Peripheral blood film: 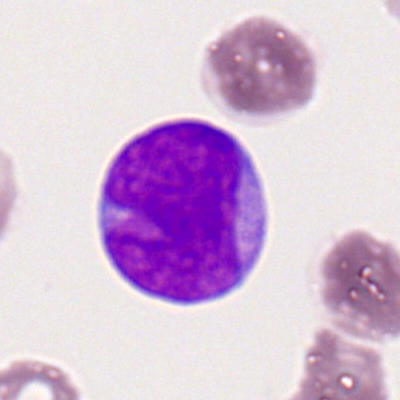

Impression → myeloblast.